250×250 px. Bone marrow aspirate smear: 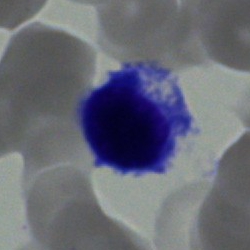
Impression → nucleated red cell.